Cell of interest centered in the field; bone marrow smear; brightfield, 40× oil-immersion objective:
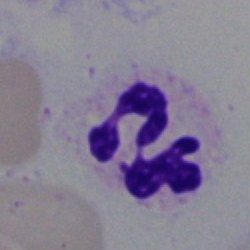

The cell shown is a polymorphonuclear neutrophil.